Bone marrow smear · 40× oil immersion:
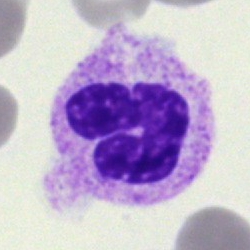Cell at the center identified as a segmented neutrophil.